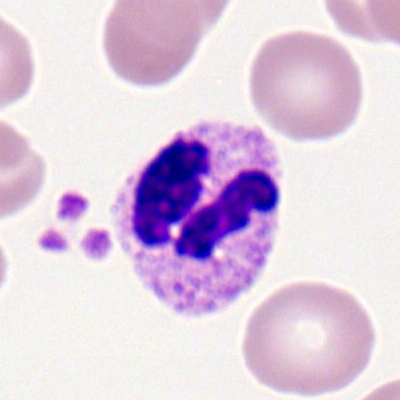 This is a segmented neutrophil.